Bone marrow aspirate smear: 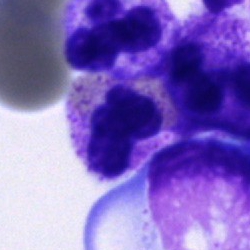 Cell type — unidentifiable cell.